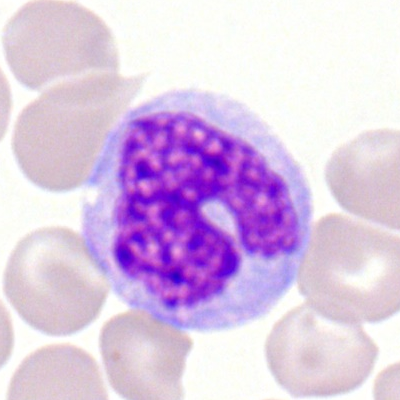
Morphological class = monocyte.